Bone marrow aspirate smear. May-Grünwald-Giemsa/Pappenheim stain — 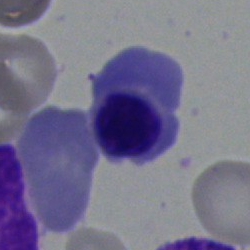

{"cell_type": "nucleated red blood cell", "lineage": "erythroid"}